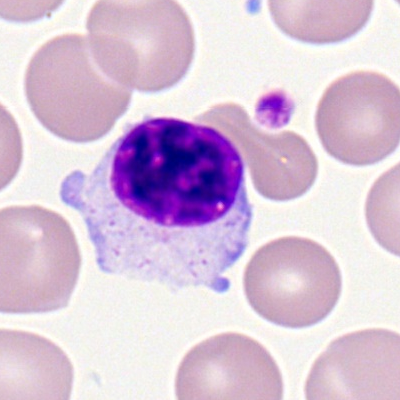 Morphology consistent with a typical lymphocyte.